250×250 px. Bone marrow smear. Pappenheim-stained.
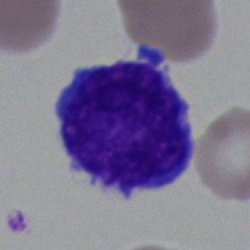Showing a blast cell.